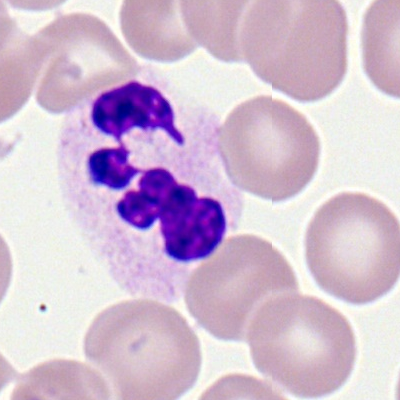
The cell shown is a neutrophil (segmented).